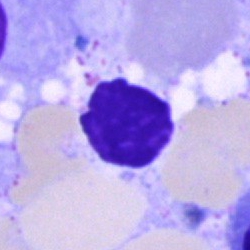 Impression → artifact.